Bone marrow aspirate smear:
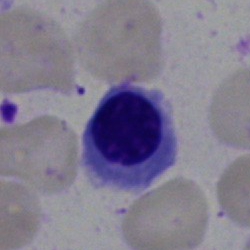
Q: Which cell type is shown here?
A: A nucleated red blood cell.